Bone marrow smear.
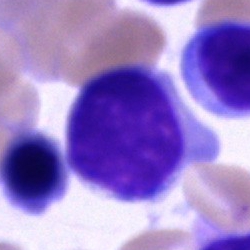
The cell shown is a lymphocyte.